Bone marrow smear: 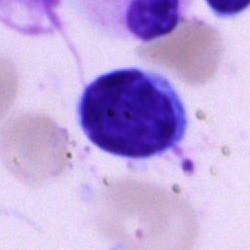

The morphological class is lymphocyte.